Bone marrow aspirate smear. Cell of interest centered in the field.
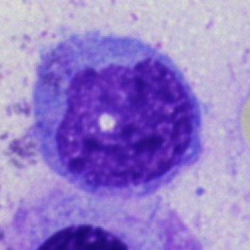Monocyte.